250 by 250 pixels. Bone marrow smear: 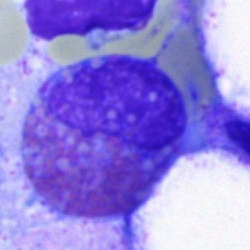
Morphology — eosinophil.